250×250; bone marrow smear
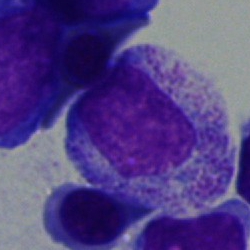 Myelocyte.